Pappenheim-stained · bone marrow aspirate smear
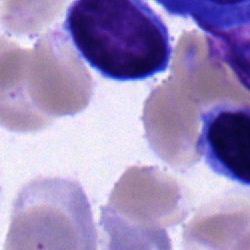Q: What is shown here?
A: It is a lymphocyte.